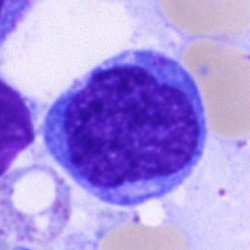

Morphological class: monocyte.